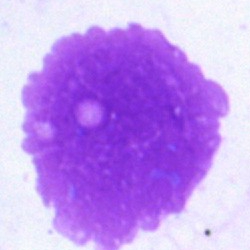

Specimen: bone marrow aspirate smear.
Cell type: artifact.